Bone marrow smear.
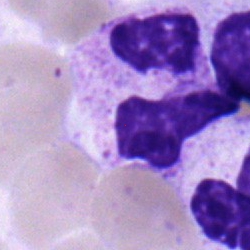Neutrophil (segmented).